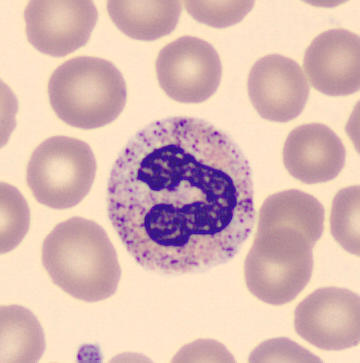

Cell: stab cell.